Bone marrow smear; MGG-stained; 40× objective, oil immersion: 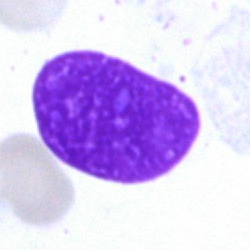
Impression — artifact.